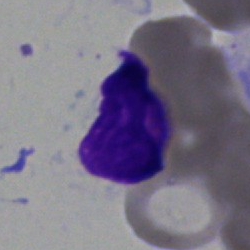 Cell at the center identified as an artifact.